Brightfield microscopy, 40× oil immersion · 250×250 px · bone marrow aspirate smear — 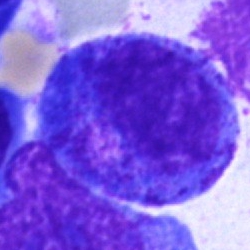

Showing a promyelocyte.